100× oil immersion; cropped around one cell; peripheral blood film: 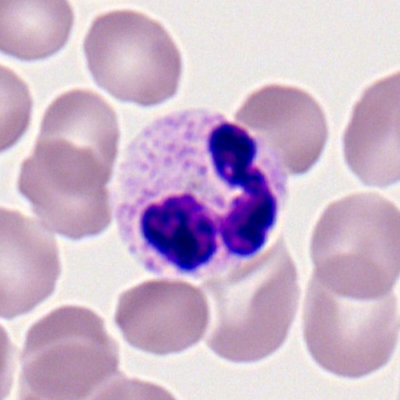 Q: What cell is this?
A: This is a segmented neutrophil.